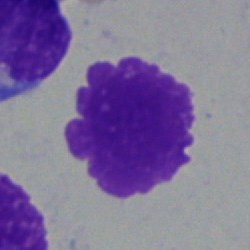Morphology consistent with an artefact.